Bone marrow aspirate smear: 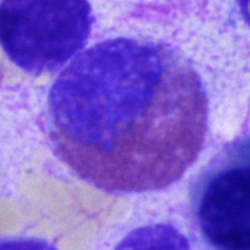 Morphology → eosinophil.